Bone marrow smear. 250×250 px:
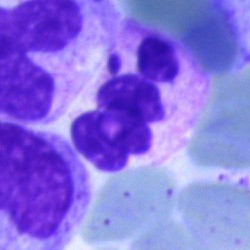{"cell_type": "polymorphonuclear neutrophil", "lineage": "myeloid"}